Bone marrow smear · brightfield, 40× oil-immersion objective: 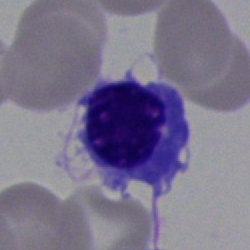 Q: What is the morphological classification of this cell?
A: This is an erythroblast.